Bone marrow aspirate smear
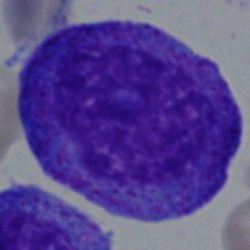The classification is progranulocyte.